Single-cell crop. Bone marrow aspirate smear: 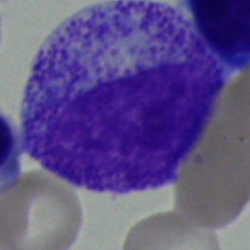 Morphological class: myelocyte.